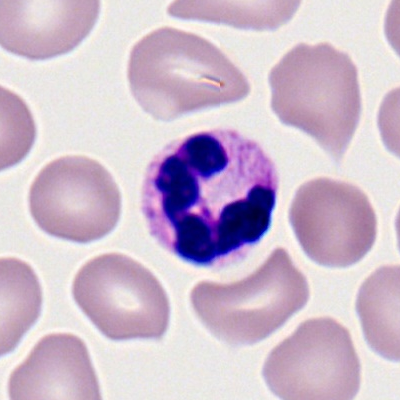 Impression — polymorphonuclear neutrophil.